Bone marrow smear — 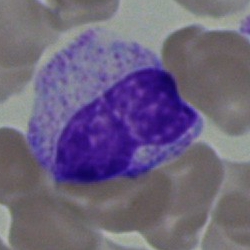
Q: What is shown here?
A: A neutrophil (band).